Bone marrow aspirate smear — 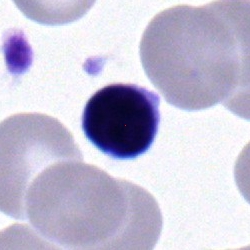

Cell type = lymphocyte.